Bone marrow aspirate smear; 40× objective, oil immersion: 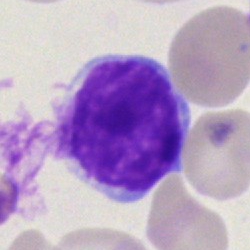

Q: What cell is this?
A: Lymphocyte.